Peripheral blood film — 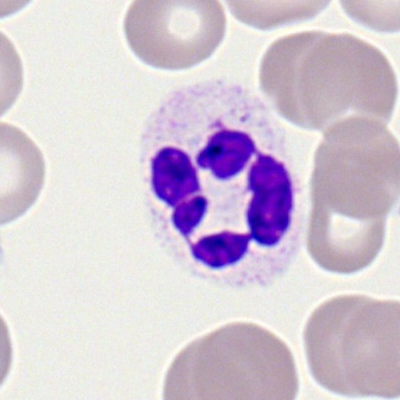

Morphological class — neutrophil (segmented).